Bone marrow smear. 40× oil immersion:
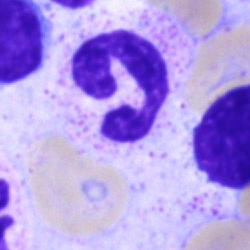
The classification is polymorphonuclear neutrophil.